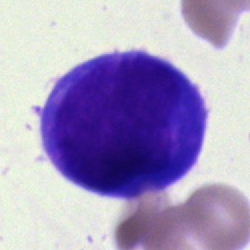 Q: What is shown here?
A: It is a lymphocyte.